Bone marrow aspirate smear: 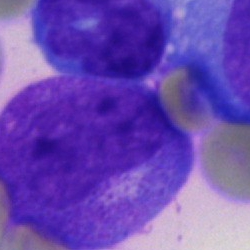

Morphological class = promyelocyte.